Bone marrow smear — 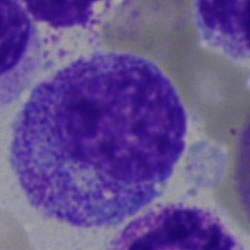
The morphological class is myelocyte.